Bone marrow smear: 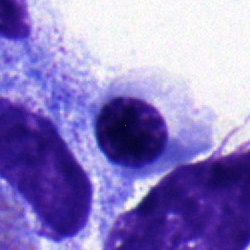

Q: What is shown here?
A: A nucleated red cell.